Bone marrow aspirate smear. Brightfield, 40× oil-immersion objective. Single-cell crop:
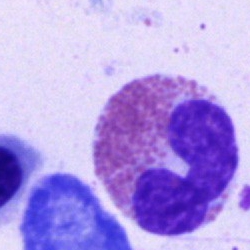
Eosinophilic granulocyte.